Cropped around one cell. Bone marrow aspirate smear.
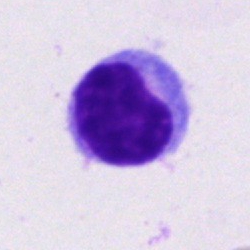 Morphology consistent with a lymphocyte.